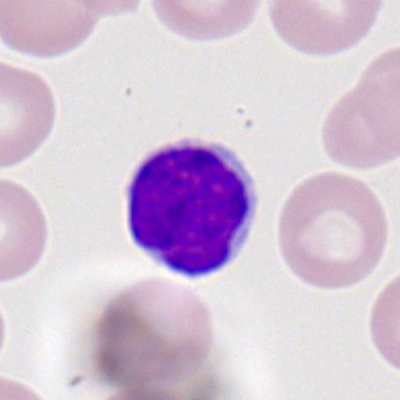

Q: Which cell type is shown here?
A: Typical lymphocyte.